Bone marrow aspirate smear · MGG-stained — 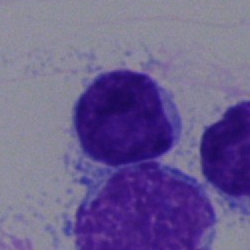
Specimen: bone marrow smear.
Cell: lymphocyte.